Bone marrow smear; 250×250; MGG-stained:
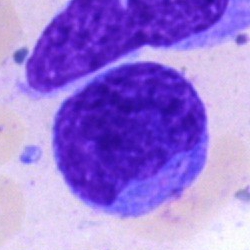Impression — monocyte.